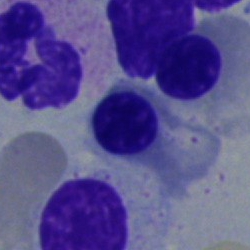Specimen: bone marrow aspirate smear.
Cell: normoblast.